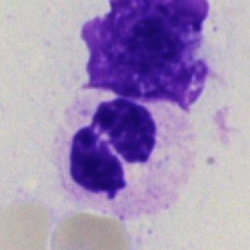
Cell type: polymorphonuclear neutrophil.